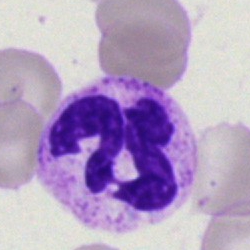
Classification = polymorphonuclear neutrophil.